Bone marrow aspirate smear
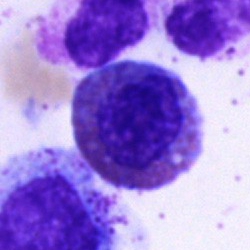Q: What cell is this?
A: This is an eosinophil.